Bone marrow smear
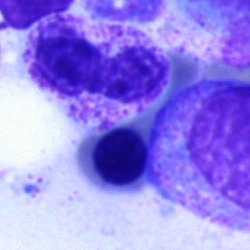
A polymorphonuclear neutrophil.